Bone marrow smear · Pappenheim-stained — 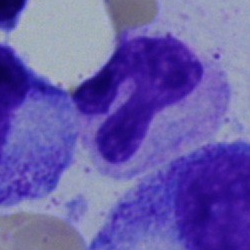 Stab cell.